Brightfield, 40× oil-immersion objective; bone marrow aspirate smear; MGG-stained:
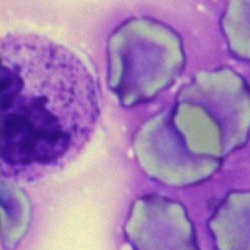Classification — neutrophil (segmented).